Cell of interest centered in the field; brightfield, 40× oil-immersion objective; bone marrow aspirate smear
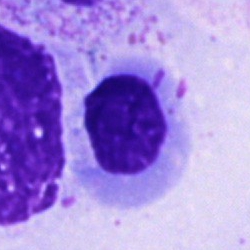

Q: Which cell type is shown here?
A: This is an erythroblast.